Image size 250×250 · bone marrow aspirate smear — 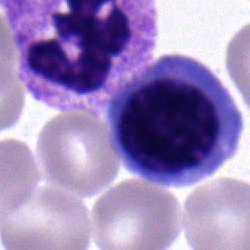 The cell type is normoblast.